Bone marrow aspirate smear.
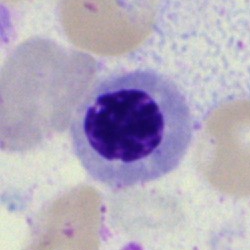
A nucleated red cell.